Bone marrow aspirate smear.
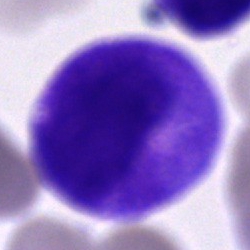

Classification = promyelocyte.